Bone marrow smear
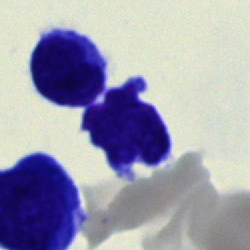

Q: Which cell type is shown here?
A: This is a lymphocyte.